Bone marrow smear; May-Grünwald-Giemsa/Pappenheim stain — 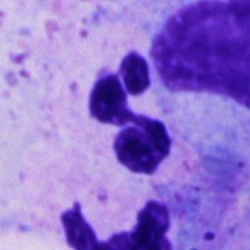
The classification is polymorphonuclear neutrophil.